Bone marrow smear — 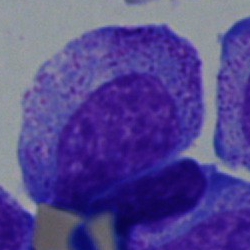

Cell type: promyelocyte.